Cell of interest centered in the field; May-Grünwald-Giemsa/Pappenheim stain; bone marrow smear:
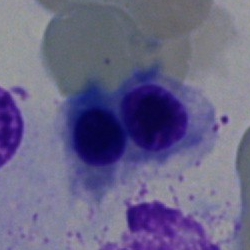

Q: What type of cell is this?
A: Erythroblast.